40× objective, oil immersion · bone marrow smear
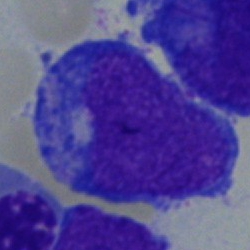
Specimen: bone marrow aspirate smear.
Classification: blast.